Peripheral blood film.
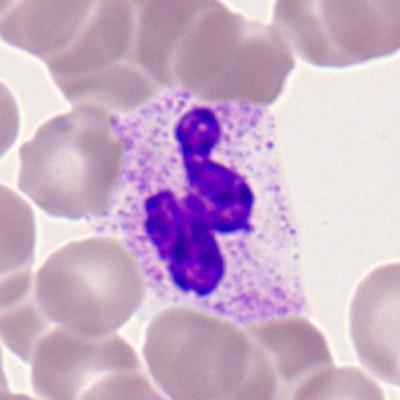Q: What is shown here?
A: Neutrophil (segmented).